Bone marrow aspirate smear. Cell of interest centered in the field
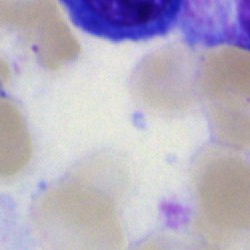 Cell at the center identified as an artifact.